40× oil immersion; MGG-stained; bone marrow smear — 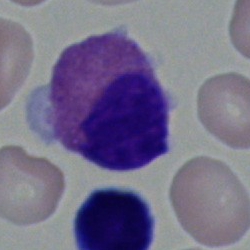 Showing an eosinophil.